Bone marrow aspirate smear — 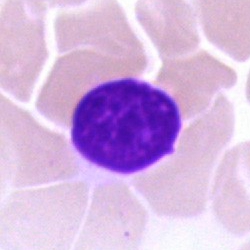

Q: What is shown here?
A: An artifact.